Bone marrow smear; field centered on one cell.
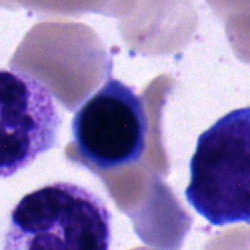
The morphological class is nucleated red cell.